Image size 250×250 · bone marrow aspirate smear
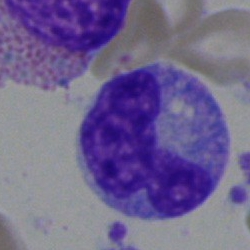Q: What is the morphological classification of this cell?
A: This is a monocyte.